Field centered on one cell. Bone marrow smear
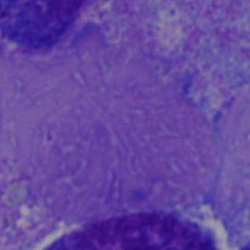 Cell at the center identified as an artefact.